Pappenheim-stained; bone marrow smear: 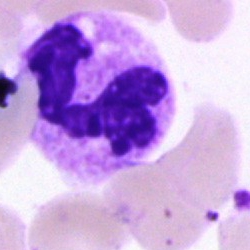 Cell at the center identified as a polymorphonuclear neutrophil.